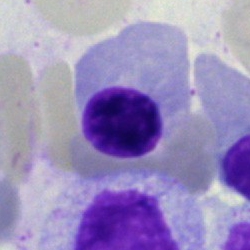 {"cell_type": "erythroblast", "lineage": "erythroid"}